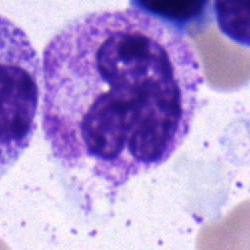The classification is neutrophil (band).